Bone marrow aspirate smear:
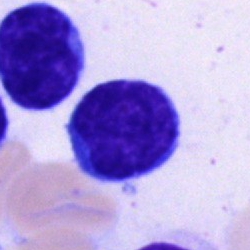 Specimen: bone marrow smear.
Cell type: lymphocyte.
Lineage: lymphoid.